Peripheral blood film; CellaVision DM96 digital cell image.
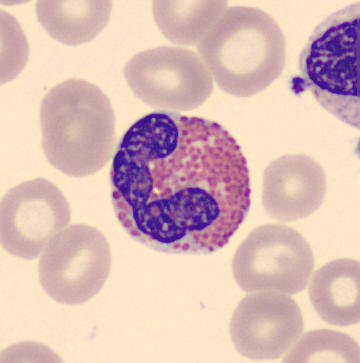

Morphological class — eosinophilic granulocyte.